Bone marrow smear
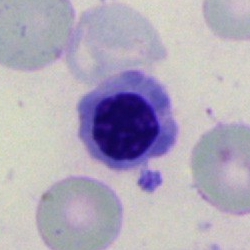
This is a nucleated red blood cell.